Bone marrow aspirate smear · Pappenheim-stained · single-cell crop
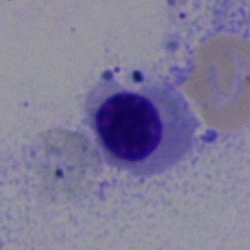 {"cell_type": "nucleated red cell", "lineage": "erythroid"}